Bone marrow smear — 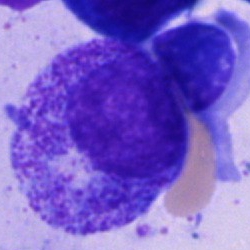

The cell shown is a progranulocyte.